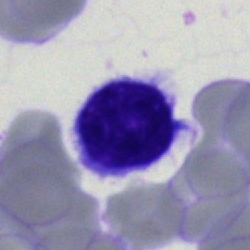 Q: What type of cell is this?
A: Lymphocyte.